250 by 250 pixels. Bone marrow smear:
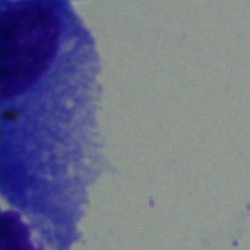
Specimen: bone marrow aspirate smear.
Classification: plasma cell.